Bone marrow aspirate smear. 40× objective, oil immersion: 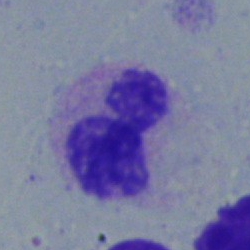Classification — band-form neutrophil.